May-Grünwald-Giemsa stain · bone marrow smear.
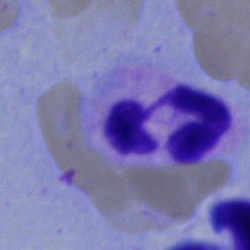

Segmented neutrophil.